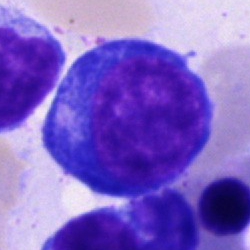 Classification — pronormoblast.